Bone marrow smear: 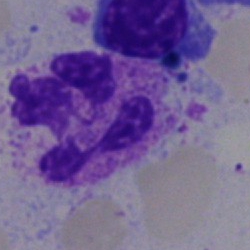

Specimen: bone marrow aspirate smear.
Cell type: polymorphonuclear neutrophil.